Bone marrow smear. May-Grünwald-Giemsa stain:
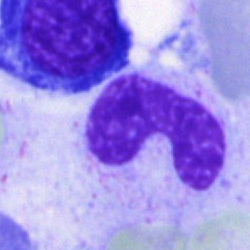

Classification — neutrophil (band).